Peripheral blood smear: 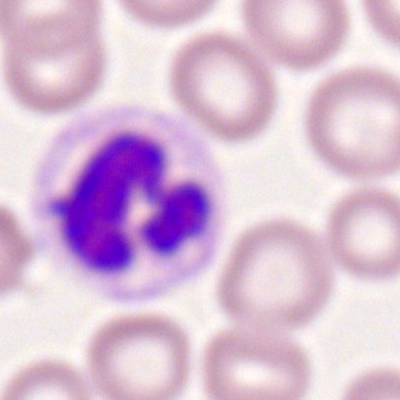Neutrophil (segmented).